Bone marrow smear — 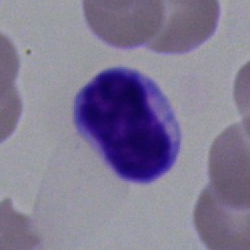Q: What cell is this?
A: This is a lymphocyte.